Bone marrow smear: 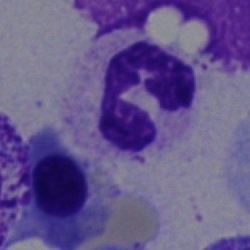
Specimen: bone marrow smear.
Classification: segmented neutrophil.
Lineage: myeloid.